Bone marrow aspirate smear:
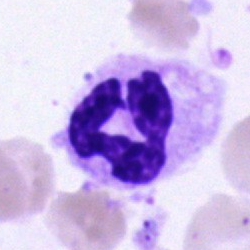

Impression → segmented neutrophil.